Bone marrow smear
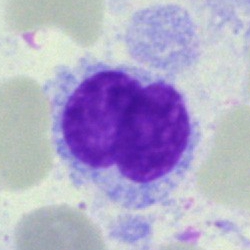 The cell type is hairy cell.